Bone marrow aspirate smear
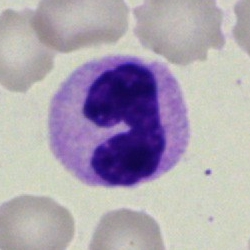

A neutrophil (band).